Bone marrow aspirate smear; 40× oil immersion — 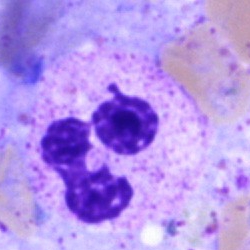Classification = polymorphonuclear neutrophil.